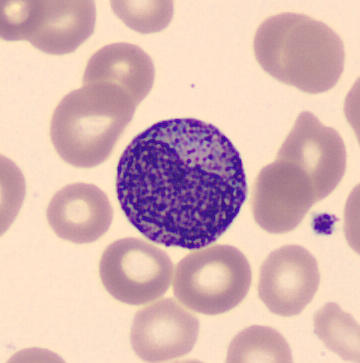 Q: What is this?
A: It is a myelocyte.